Bone marrow aspirate smear · 250×250 — 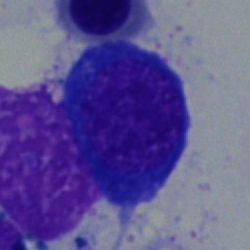

Cell type — nucleated red blood cell.